Brightfield microscopy, 40× oil immersion · 250×250 · bone marrow aspirate smear — 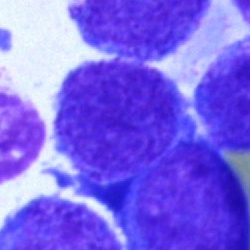

Impression — blast.